Bone marrow aspirate smear:
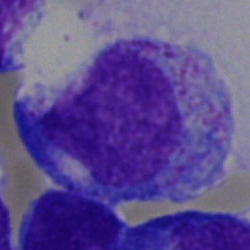
Cell at the center identified as a myelocyte.